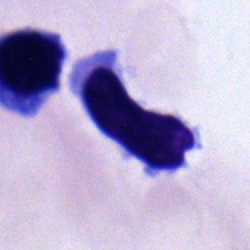 The cell type is lymphocyte.